Bone marrow smear; brightfield, 40× oil-immersion objective:
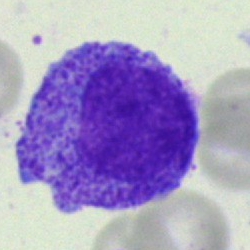 Classification = progranulocyte.